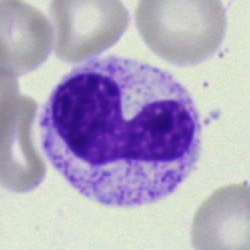
Morphology → stab cell.